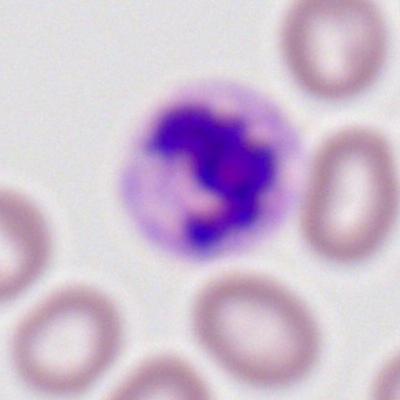

This is a segmented neutrophil.